Peripheral blood smear · May Grünwald-Giemsa stain
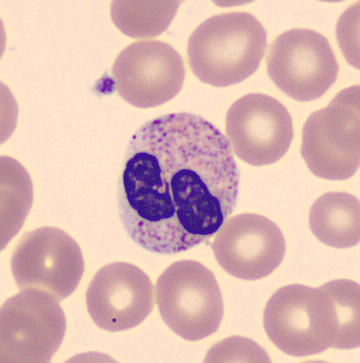Morphological class — polymorphonuclear neutrophil.